Single-cell crop · bone marrow aspirate smear:
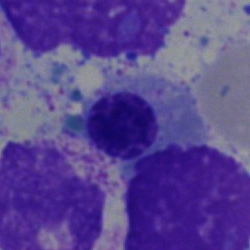Classification: nucleated red cell.